40× objective, oil immersion · bone marrow smear — 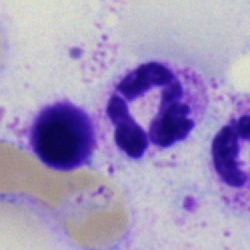 Cell = segmented neutrophil.